Bone marrow smear; cell of interest centered in the field; 250 by 250 pixels: 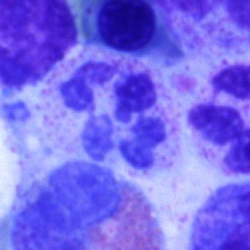

Morphology consistent with an artifact.